Bone marrow smear; field centered on one cell.
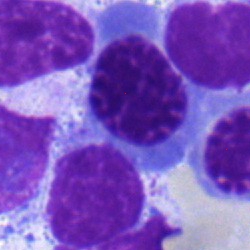 Morphological class = nucleated red blood cell.